40× objective, oil immersion; single-cell crop; bone marrow aspirate smear:
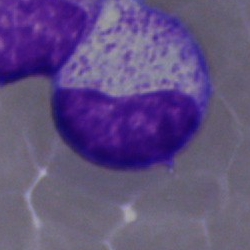

A metamyelocyte.